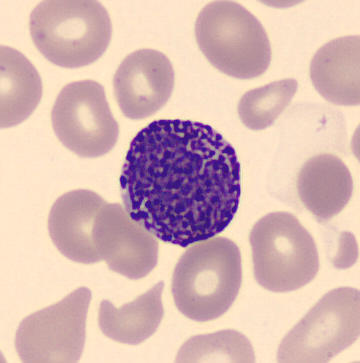

Preparation: May-Grünwald-Giemsa-stained.
Specimen: peripheral blood smear.
Morphological class: basophilic granulocyte.
Lineage: myeloid.